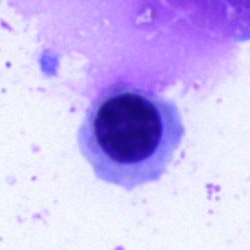
The cell type is nucleated red blood cell.